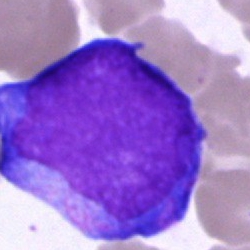Morphology consistent with a blast cell.